Bone marrow smear
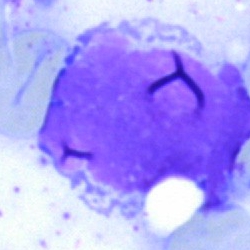Unidentifiable cell.